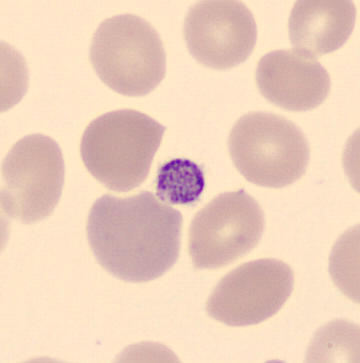
Peripheral blood smear. Automated cell imaging (CellaVision DM96). Morphology consistent with a thrombocyte.